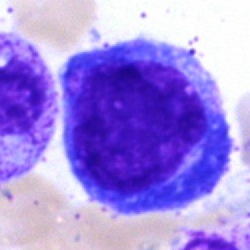 The cell shown is a normoblast.